Bone marrow aspirate smear
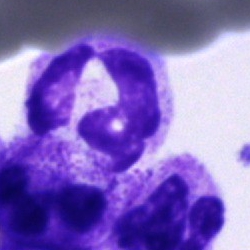

A segmented neutrophil.